Bone marrow smear; 250 by 250 pixels:
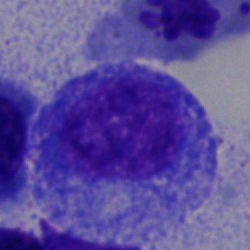 Specimen: bone marrow smear.
Classification: progranulocyte.